Bone marrow aspirate smear — 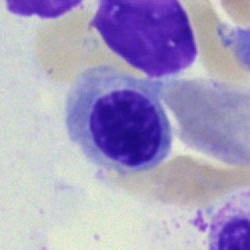
Showing a nucleated red blood cell.